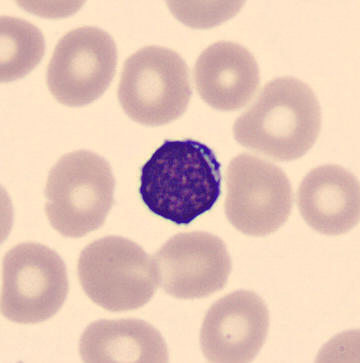

Image: Field centered on one cell · peripheral blood smear.

Lymphocyte.